Bone marrow aspirate smear · single-cell crop: 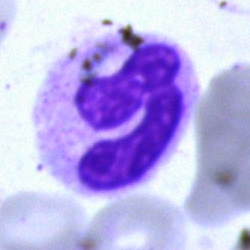
This is a segmented neutrophil.